Peripheral blood smear.
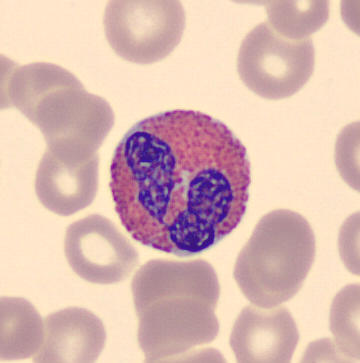
Specimen: peripheral blood smear.
Morphological class: eosinophil.